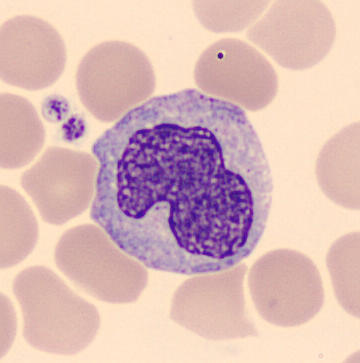 Classification — monocyte.